Bone marrow smear
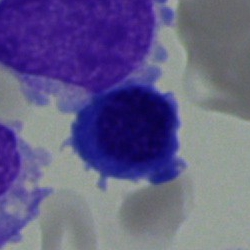 Q: What type of cell is this?
A: This is an erythroblast.